40× oil immersion. Single-cell crop. Bone marrow smear — 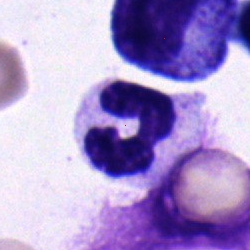 Impression → band neutrophil.